Bone marrow aspirate smear: 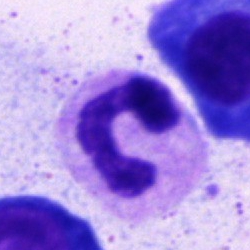 Impression — neutrophil (band).